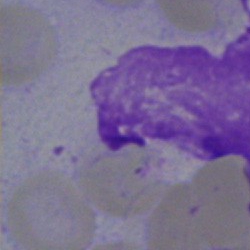

Morphology consistent with an artifact.